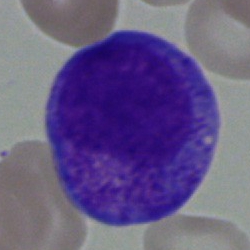
Morphology consistent with a progranulocyte.